Bone marrow smear. Brightfield, 40× oil-immersion objective.
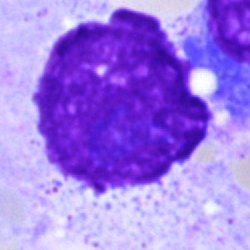 Morphology consistent with an artifact.